Bone marrow aspirate smear.
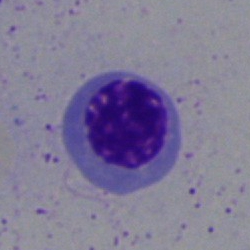 Classification — nucleated red cell.